250×250 px. Bone marrow smear: 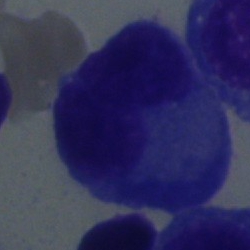

Showing a plasma cell.